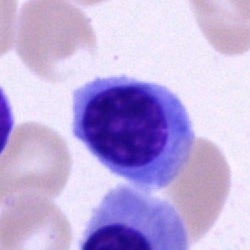

Cell type = normoblast.